Bone marrow smear. MGG-stained: 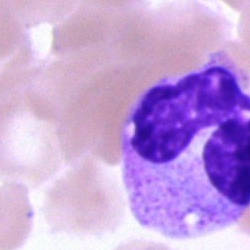
A neutrophil (segmented).